40× oil immersion; bone marrow smear; image size 250×250: 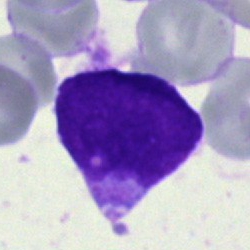The morphological class is blast.